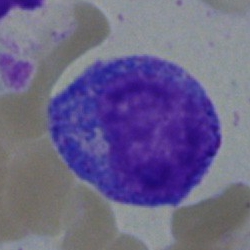Bone marrow smear showing a promyelocyte.